Bone marrow aspirate smear.
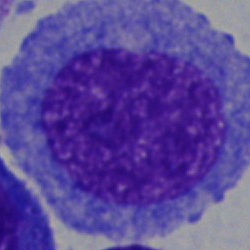
The morphological class is progranulocyte.